Bone marrow aspirate smear.
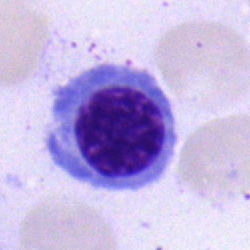
Q: Identify the cell.
A: It is an erythroblast.